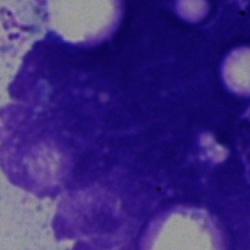 Classification: artifact.